Bone marrow smear: 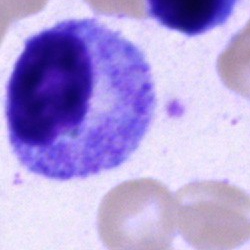

Q: Which cell type is shown here?
A: This is a progranulocyte.